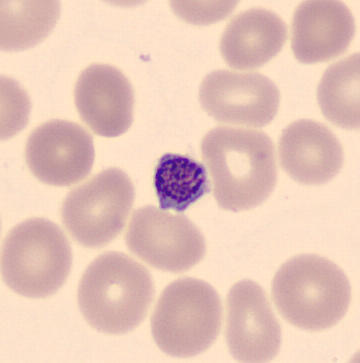 Q: What is shown here?
A: It is a thrombocyte.
Image size 360×363. Peripheral blood smear. CellaVision DM96.